Bone marrow smear · brightfield, 40× oil-immersion objective · image size 250×250.
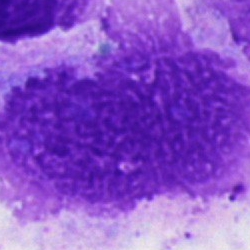Specimen: bone marrow smear.
Cell type: artefact.